Brightfield microscopy, 40× oil immersion; bone marrow smear.
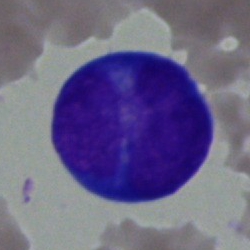
Specimen: bone marrow aspirate smear.
Classification: blast cell.